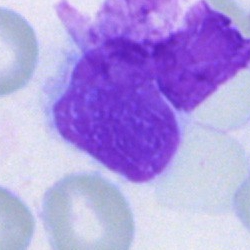
{"cell_type": "artefact"}